100× oil immersion, 14.14 px/µm · Romanowsky-stained · peripheral blood smear.
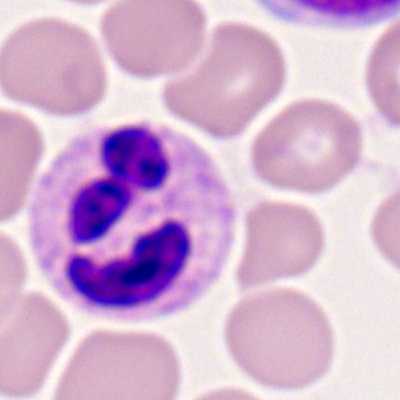

Q: Which cell type is shown here?
A: Polymorphonuclear neutrophil.